Bone marrow aspirate smear · 40× objective, oil immersion.
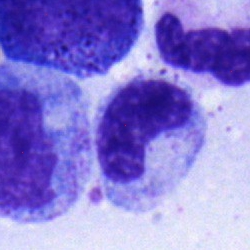Morphology consistent with a metamyelocyte.